Bone marrow aspirate smear; May-Grünwald-Giemsa/Pappenheim stain
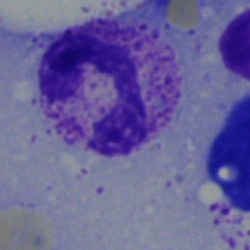Morphology consistent with a neutrophil (segmented).